Brightfield microscopy, 40× oil immersion · bone marrow smear
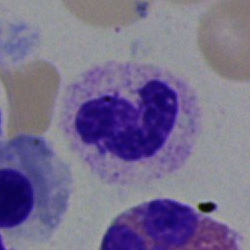

Q: Identify the cell.
A: A segmented neutrophil.